40× objective, oil immersion; bone marrow smear: 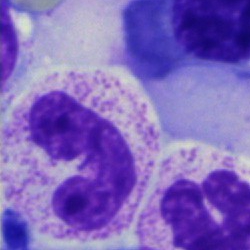

Specimen: bone marrow smear.
Morphological class: neutrophil (band).
Lineage: myeloid.